Bone marrow aspirate smear.
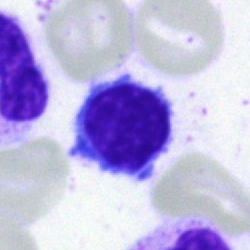Q: Which cell type is shown here?
A: Lymphocyte.